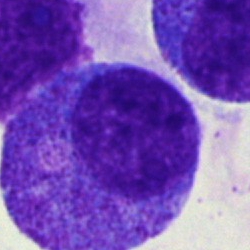

{"cell_type": "myelocyte", "lineage": "myeloid"}